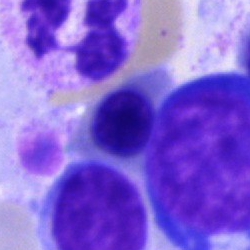

A nucleated red cell on a bone marrow smear.